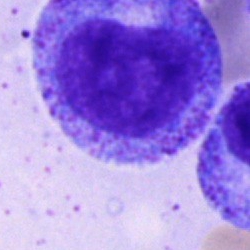 {"cell_type": "progranulocyte", "lineage": "myeloid"}